Bone marrow aspirate smear.
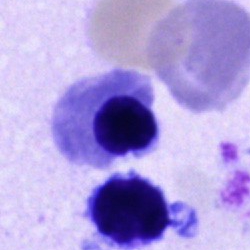 Cell type — normoblast.